Brightfield, 100× oil-immersion objective. 400 by 400 pixels. Peripheral blood film: 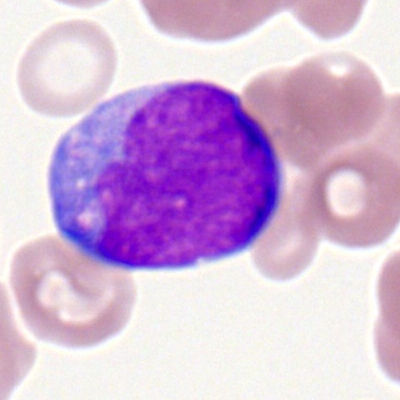 Q: Identify the cell.
A: This is a myeloid blast.